Bone marrow aspirate smear.
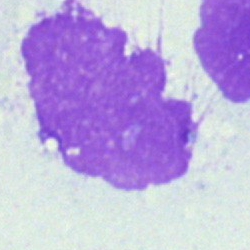
The cell is artifact.